Bone marrow smear: 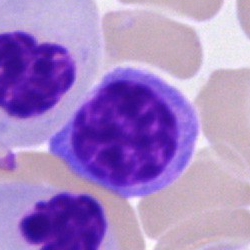
Nucleated red cell.